Peripheral blood film: 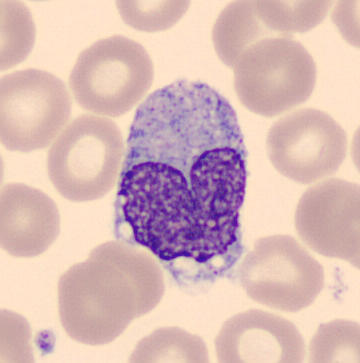
Classification: monocyte.